Bone marrow aspirate smear
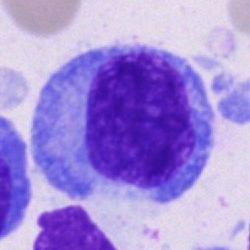

Specimen: bone marrow aspirate smear.
Cell: plasmacyte.
Lineage: lymphoid.